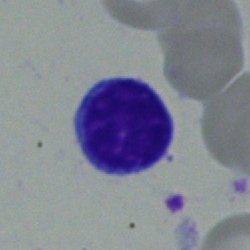

Cell at the center identified as a lymphocyte.